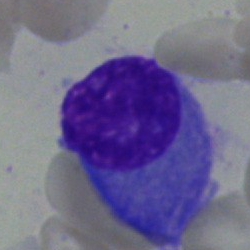Cell type: plasma cell.